Bone marrow aspirate smear.
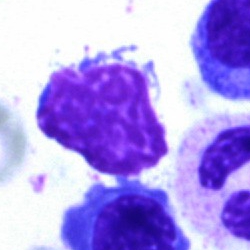

Artefact.